Bone marrow aspirate smear — 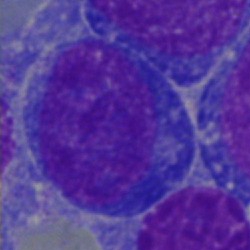

Cell at the center identified as a blast.